Bone marrow aspirate smear; 250×250 px:
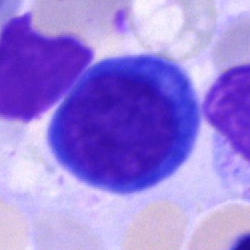 This is an erythroblast.